Single-cell crop · bone marrow smear · Pappenheim-stained
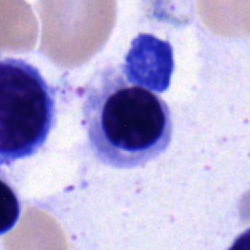
Q: What is shown here?
A: Nucleated red cell.